Bone marrow aspirate smear. Field centered on one cell.
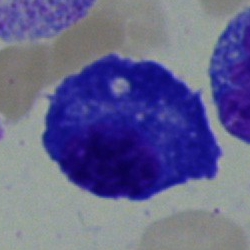 Morphological class — plasma cell.